Bone marrow smear; brightfield microscopy, 40× oil immersion
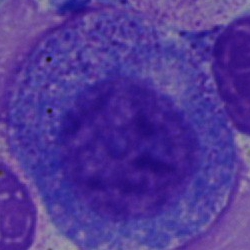{"cell_type": "progranulocyte", "lineage": "myeloid"}